Bone marrow aspirate smear:
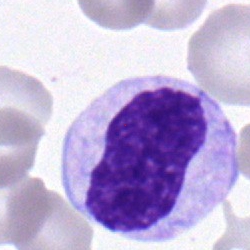

Showing a myelocyte.